Brightfield, 40× oil-immersion objective. Bone marrow smear. MGG-stained: 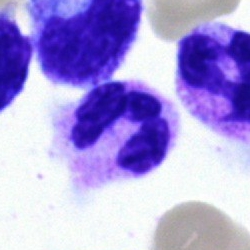Cell at the center identified as a segmented neutrophil.